Bone marrow aspirate smear:
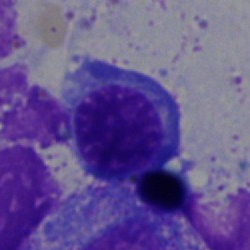 Cell type = nucleated red cell.